Bone marrow aspirate smear
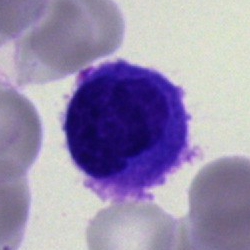

Specimen: bone marrow smear.
Cell: lymphocyte.